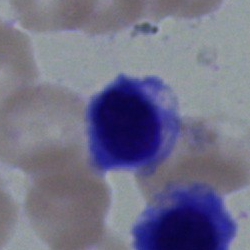The cell is erythroblast.